Bone marrow smear: 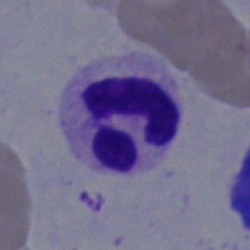 Polymorphonuclear neutrophil.